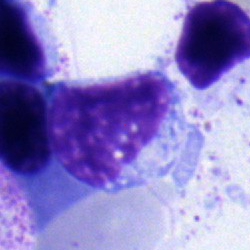

Q: What cell is this?
A: This is a lymphocyte.